Peripheral blood smear: 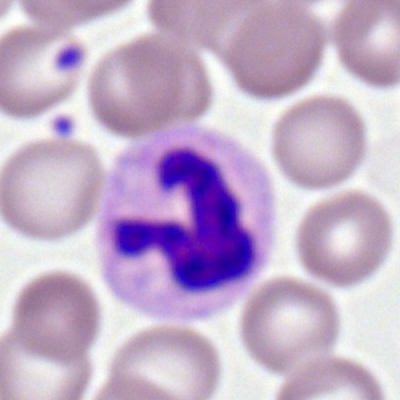

Q: What is the morphological classification of this cell?
A: Polymorphonuclear neutrophil.